Bone marrow aspirate smear — 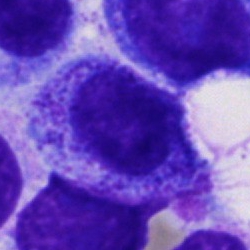

Cell = progranulocyte.